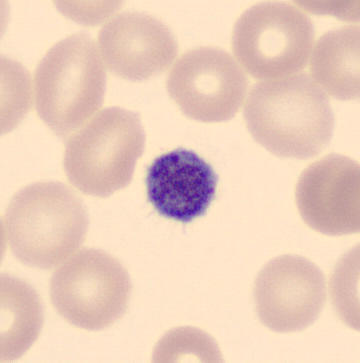

Morphology → platelet (thrombocyte).